MGG-stained; bone marrow aspirate smear.
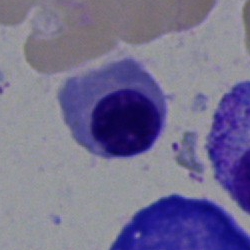 Q: Which cell type is shown here?
A: Normoblast.